Bone marrow smear: 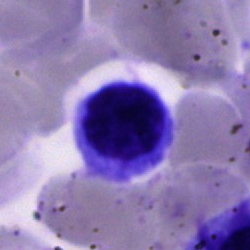 Q: What type of cell is this?
A: It is a normoblast.